Image size 250×250. May-Grünwald-Giemsa/Pappenheim stain. Bone marrow aspirate smear — 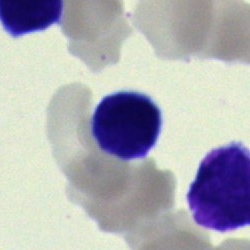 Cell: lymphocyte.